Bone marrow aspirate smear.
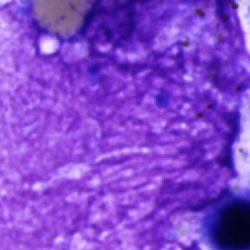Morphology — artifact.